Bone marrow smear.
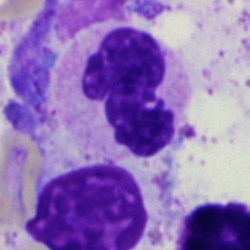The cell is segmented neutrophil.